Bone marrow aspirate smear:
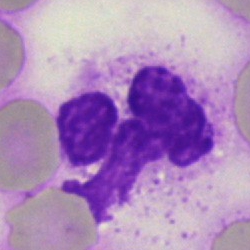

Impression → polymorphonuclear neutrophil.